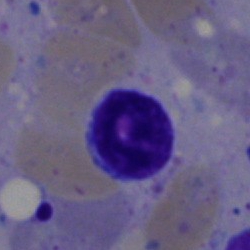
A lymphocyte on a bone marrow smear.